Bone marrow aspirate smear; Pappenheim-stained: 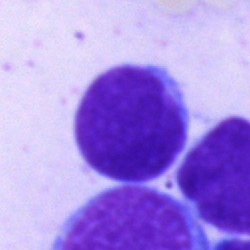 The cell type is blast cell.